Bone marrow aspirate smear — 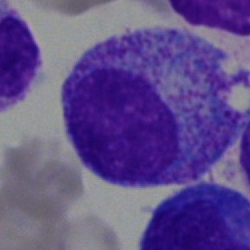 The cell shown is a progranulocyte.